Bone marrow smear · single-cell crop:
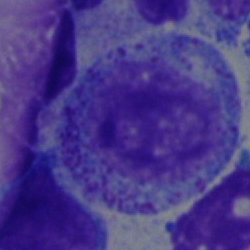The cell shown is a myelocyte.